Bone marrow aspirate smear — 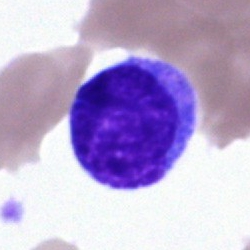
Cell = lymphocyte.